Bone marrow aspirate smear:
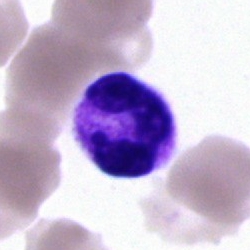

Q: What type of cell is this?
A: It is a polymorphonuclear neutrophil.